Bone marrow smear: 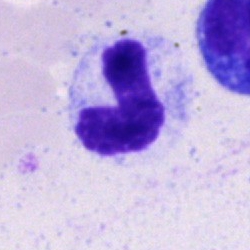Cell — band neutrophil.